Bone marrow aspirate smear:
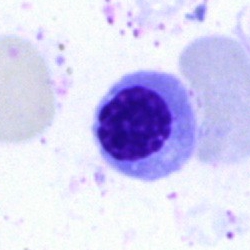 Showing a nucleated red cell.